Bone marrow smear
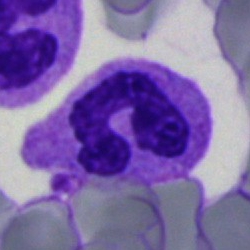 Specimen: bone marrow aspirate smear.
Cell type: stab cell.